Bone marrow aspirate smear
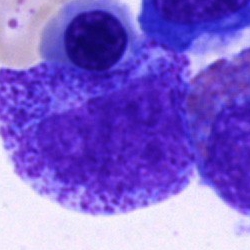
Q: What is the morphological classification of this cell?
A: This is a progranulocyte.